Bone marrow aspirate smear
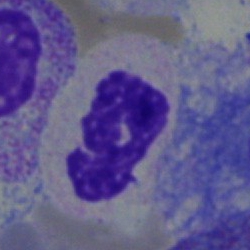{"cell_type": "neutrophil (segmented)", "lineage": "myeloid"}